Bone marrow aspirate smear:
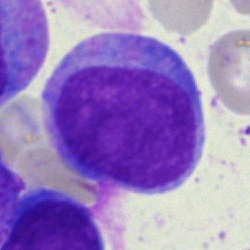Morphology consistent with a blast.